Bone marrow aspirate smear
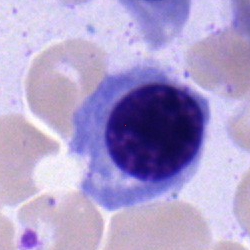Specimen: bone marrow aspirate smear.
Morphological class: normoblast.
Lineage: erythroid.